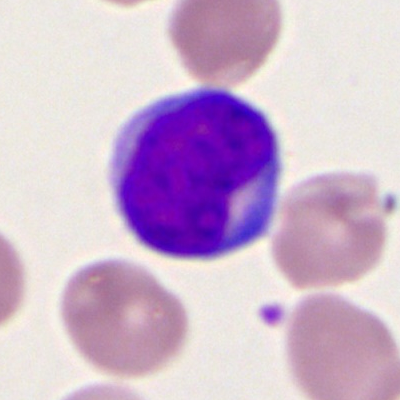

A myeloid blast.